Bone marrow aspirate smear.
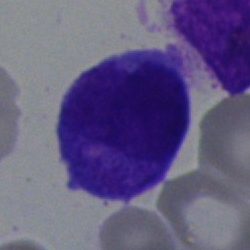
Q: What is the morphological classification of this cell?
A: A blast cell.